Bone marrow smear.
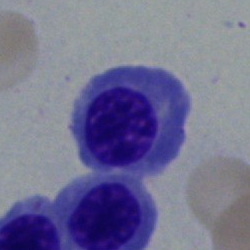Erythroblast.